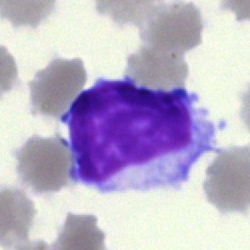

A lymphocyte on a bone marrow smear.